Bone marrow aspirate smear — 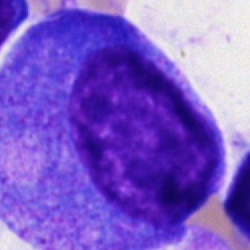Q: What type of cell is this?
A: This is a progranulocyte.